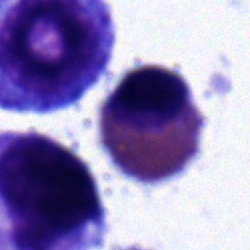

Q: What is the morphological classification of this cell?
A: An eosinophil.